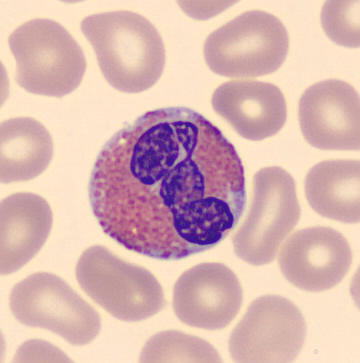Cell — eosinophilic granulocyte.